Bone marrow smear:
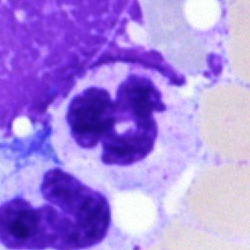

Cell = segmented neutrophil.